Bone marrow aspirate smear. 250×250 px — 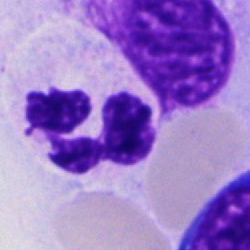

Morphology → segmented neutrophil.